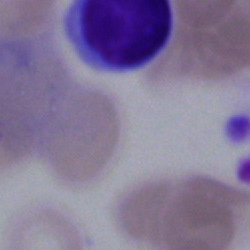

Morphological class — artifact.